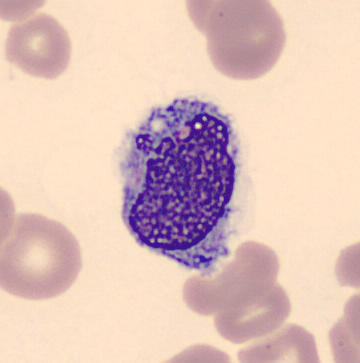
Classification: monocyte.